Bone marrow aspirate smear · Pappenheim-stained · brightfield microscopy, 40× oil immersion.
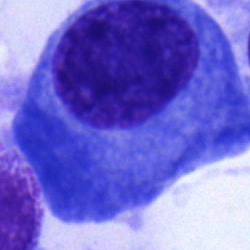

The cell type is plasma cell.